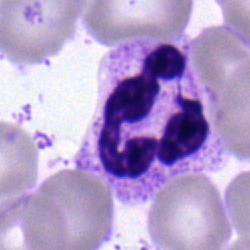Classification: segmented neutrophil.